250×250 px. Single-cell crop. Bone marrow smear.
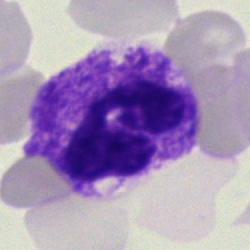The morphological class is segmented neutrophil.